Bone marrow aspirate smear: 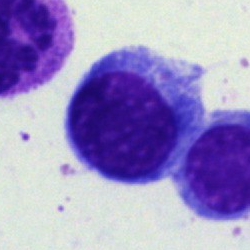

A lymphocyte.